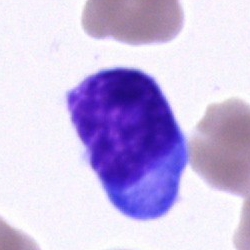
A blast cell.